Single-cell crop · brightfield, 40× oil-immersion objective · bone marrow aspirate smear.
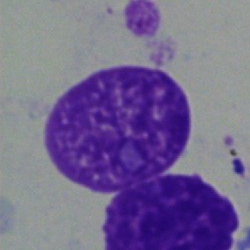
Cell — artifact.